Bone marrow smear.
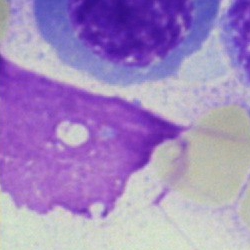

Specimen: bone marrow smear.
Cell: artifact.